Bone marrow smear; Pappenheim-stained
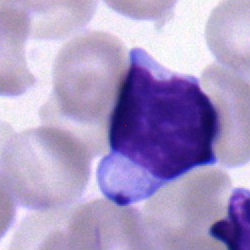Cell at the center identified as a lymphocyte.